Bone marrow aspirate smear:
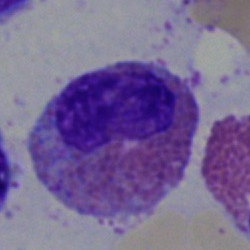

Q: Identify the cell.
A: An eosinophil.